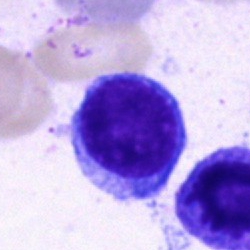
Single-cell crop from a bone marrow smear: lymphocyte.